Bone marrow aspirate smear: 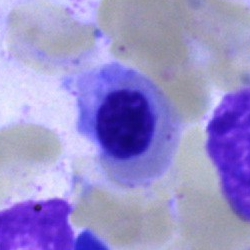

Cell at the center identified as a normoblast.